Field centered on one cell. Bone marrow aspirate smear.
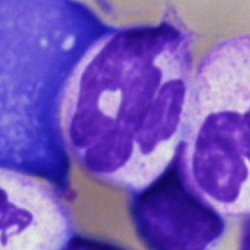 Q: What cell is this?
A: Neutrophil (segmented).